Bone marrow aspirate smear:
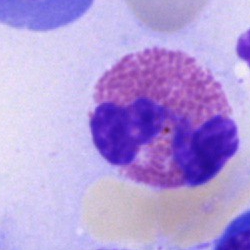

Morphology → eosinophil.